Field centered on one cell · bone marrow aspirate smear · MGG-stained — 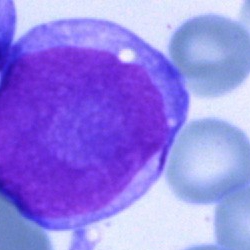Cell: blast.